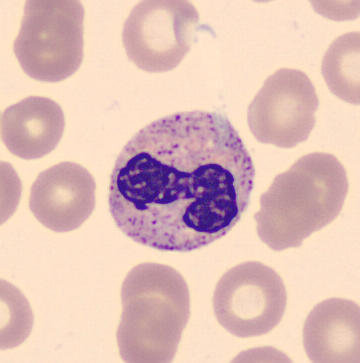Classification = band-form neutrophil.